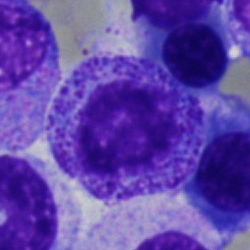

Q: What type of cell is this?
A: This is a myelocyte.